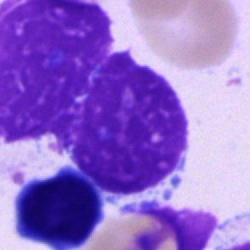
{"cell_type": "artefact"}